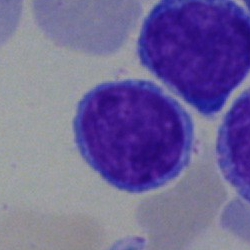
Single-cell crop from a bone marrow smear: lymphocyte.